Cell of interest centered in the field · image size 250×250 · bone marrow aspirate smear:
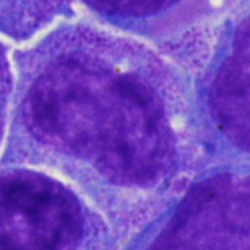Morphology consistent with a progranulocyte.